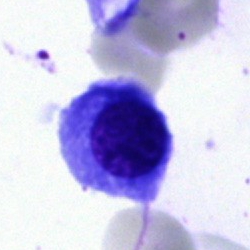

Specimen: bone marrow aspirate smear.
Morphological class: erythroblast.
Lineage: erythroid.